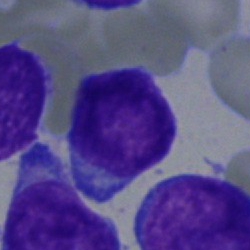Bone marrow smear showing a blast.